Brightfield microscopy, 40× oil immersion. Bone marrow smear
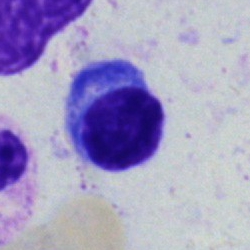

Morphological class = plasmacyte.